Cell of interest centered in the field · brightfield, 40× oil-immersion objective · bone marrow smear:
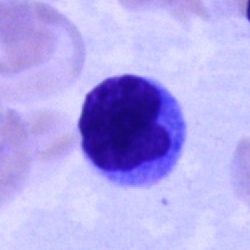

Q: Identify the cell.
A: A lymphocyte.